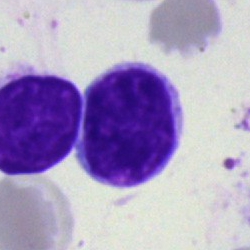 Morphological class — lymphocyte.